Bone marrow aspirate smear; MGG-stained
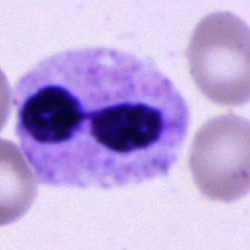
Q: What type of cell is this?
A: A neutrophil (segmented).